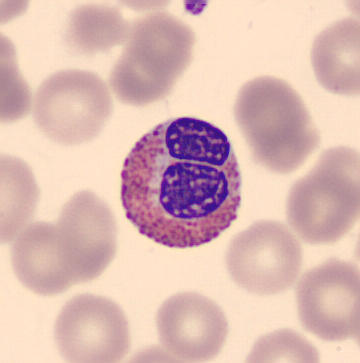 Peripheral blood film, cell at the center — eosinophil.